Bone marrow aspirate smear
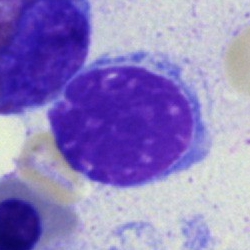
Q: What is shown here?
A: It is an artifact.